Bone marrow smear · cropped around one cell:
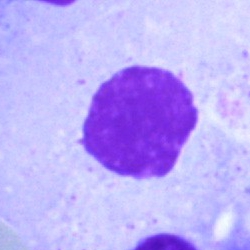Cell: artefact.